Bone marrow aspirate smear.
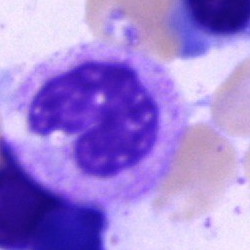Morphology consistent with a neutrophil (segmented).